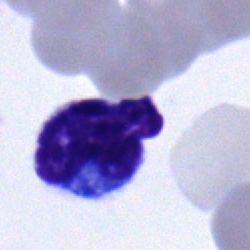Q: Identify the cell.
A: Lymphocyte.